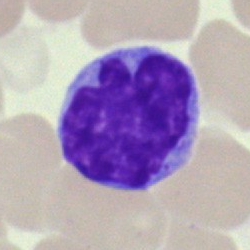 Cell type = lymphocyte.